Bone marrow smear.
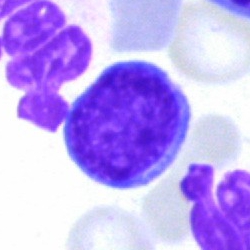 Specimen: bone marrow smear.
Morphological class: lymphocyte.
Lineage: lymphoid.